Peripheral blood smear · image size 360×363
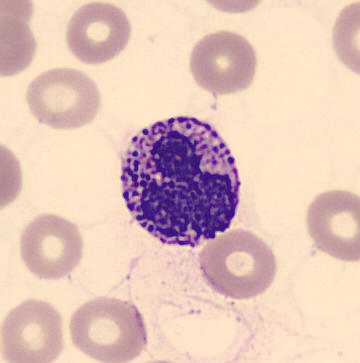Q: Which cell type is shown here?
A: A basophil.